Peripheral blood film — 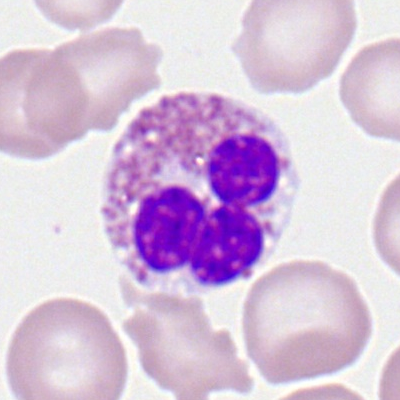
Cell at the center identified as an eosinophil.